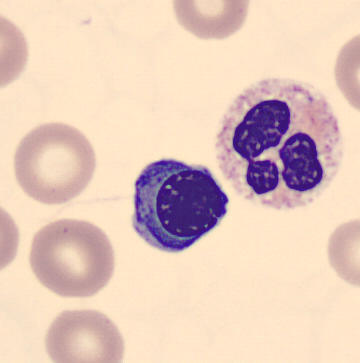
Peripheral blood film.
The cell shown is an erythroblast.